Bone marrow smear · 250 by 250 pixels
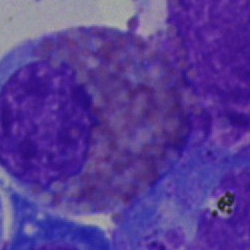

An eosinophil.